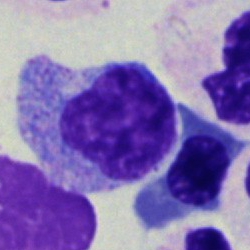Q: What is shown here?
A: Myelocyte.